Bone marrow smear; cell of interest centered in the field:
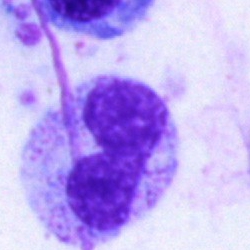Cell: band-form neutrophil.